Bone marrow smear
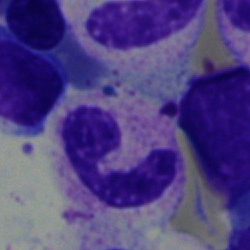Q: Which cell type is shown here?
A: A stab cell.